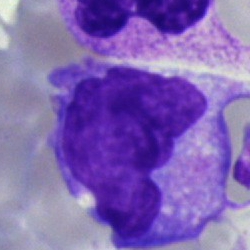 Q: What type of cell is this?
A: It is a monocyte.